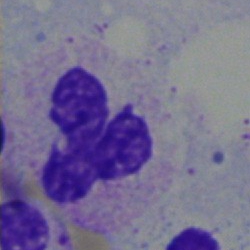Specimen: bone marrow smear.
Cell: neutrophil (segmented).
Lineage: myeloid.